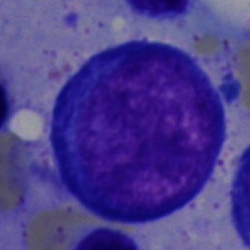Q: Which cell type is shown here?
A: A proerythroblast.